Bone marrow smear · May-Grünwald-Giemsa stain — 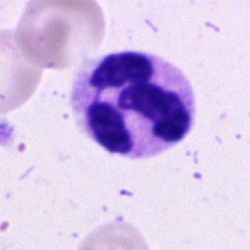

Q: What is shown here?
A: It is a segmented neutrophil.